Bone marrow smear.
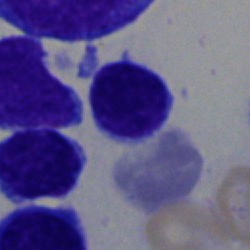Q: What is shown here?
A: This is a lymphocyte.